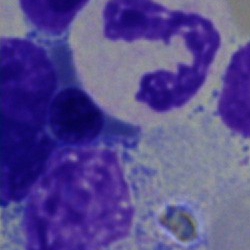 Impression — neutrophil (segmented).